40× objective, oil immersion; bone marrow smear:
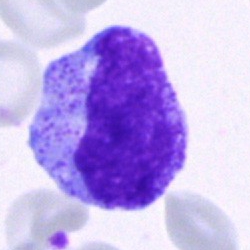Promyelocyte.